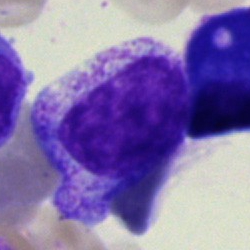Q: Identify the cell.
A: It is a myelocyte.